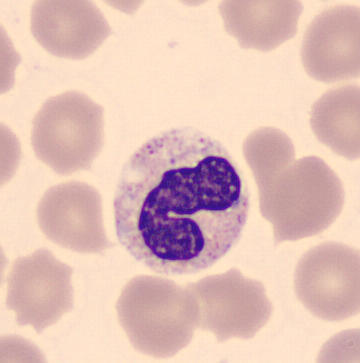

Cell: band-form neutrophil.

Preparation: Peripheral blood smear.